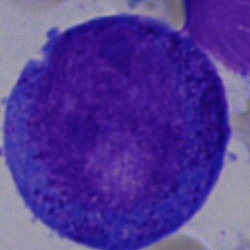Impression → promyelocyte.